Bone marrow smear — 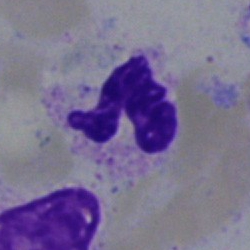
Q: Identify the cell.
A: A polymorphonuclear neutrophil.